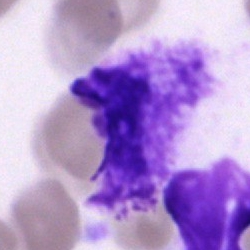
Specimen: bone marrow aspirate smear.
Cell: unidentifiable cell.